MGG-stained; image size 250×250; bone marrow aspirate smear — 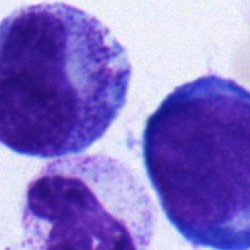

Morphology consistent with a pronormoblast.